Bone marrow smear:
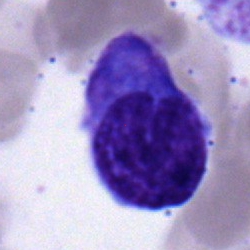

Cell at the center identified as a monocyte.